Bone marrow smear. Single-cell crop.
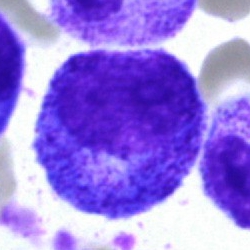 Impression → promyelocyte.